Bone marrow smear: 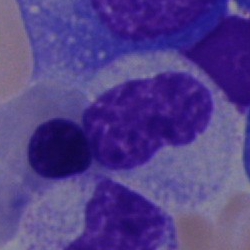
The cell type is stab cell.